Bone marrow smear
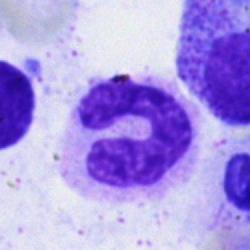 Showing a segmented neutrophil.